Bone marrow smear
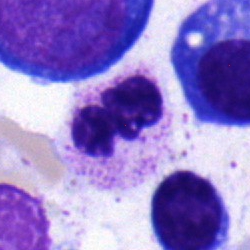
Cell at the center identified as a polymorphonuclear neutrophil.